Bone marrow smear; 250×250 px: 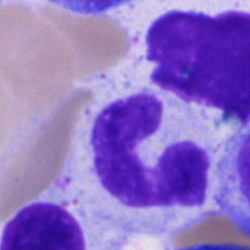

Morphology → band-form neutrophil.